Bone marrow smear. May-Grünwald-Giemsa stain. Brightfield, 40× oil-immersion objective: 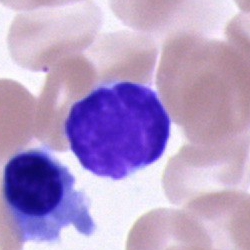 The cell shown is a lymphocyte.